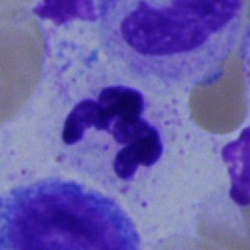

Morphological class: neutrophil (segmented).